Bone marrow smear. Brightfield, 40× oil-immersion objective.
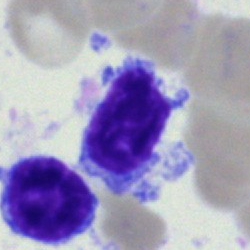 Impression — lymphocyte.